Bone marrow smear · single-cell crop:
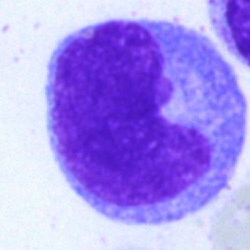Morphology — monocyte.